Bone marrow smear.
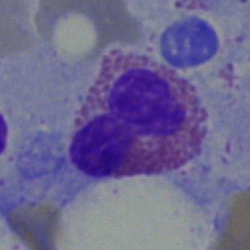

Q: Which cell type is shown here?
A: Eosinophil.